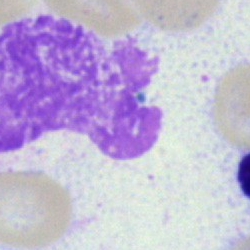 {"cell_type": "artefact"}